Bone marrow smear · image size 250×250.
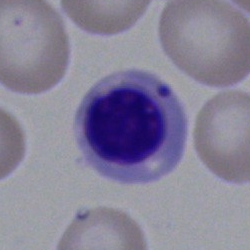

This is a normoblast.